Bone marrow smear: 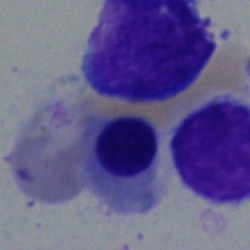Specimen: bone marrow smear.
Cell: erythroblast.